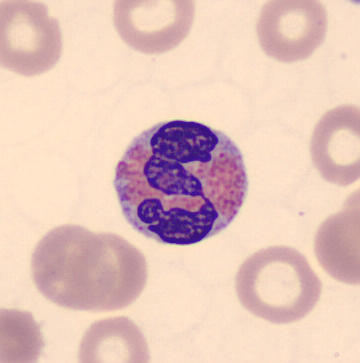 Morphology — eosinophil.